Bone marrow aspirate smear; image size 250×250.
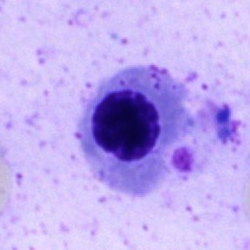 Morphology consistent with an erythroblast.